Bone marrow aspirate smear.
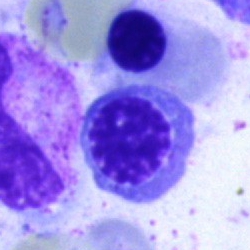
Classification — normoblast.